Bone marrow aspirate smear: 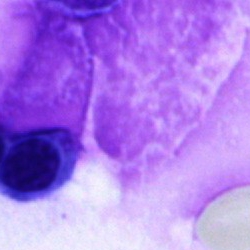This is an artifact.